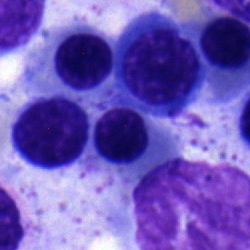
Bone marrow aspirate smear, cell at the center — nucleated red cell.